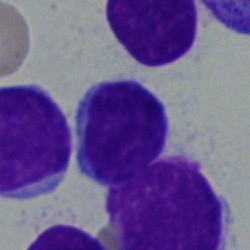Q: What cell is this?
A: A lymphocyte.